Bone marrow smear · 250×250 px · May-Grünwald-Giemsa/Pappenheim stain: 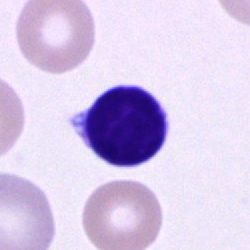Lymphocyte.